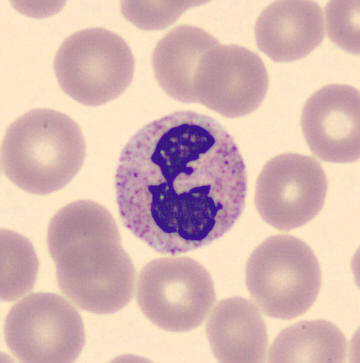

Identified as a polymorphonuclear neutrophil.

Preparation: Peripheral blood film.